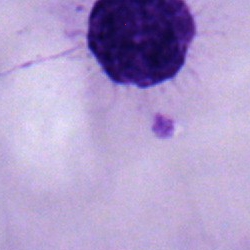Bone marrow aspirate smear, cell at the center — lymphocyte.